Bone marrow smear:
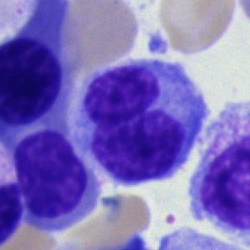

Cell: monocyte.